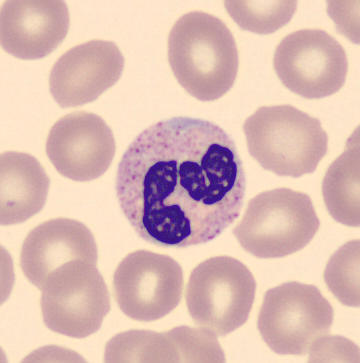Image: Peripheral blood film.
Morphological class: segmented neutrophil.